Bone marrow aspirate smear:
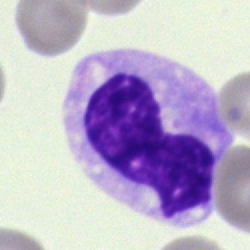
Cell type: band neutrophil.